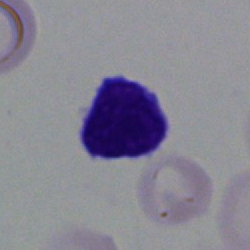 Q: What is shown here?
A: A lymphocyte.